Bone marrow smear:
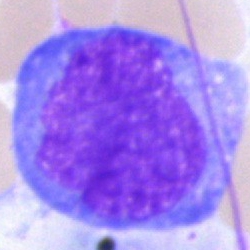 The cell is blast cell.